Bone marrow aspirate smear. Cropped around one cell. 40× objective, oil immersion.
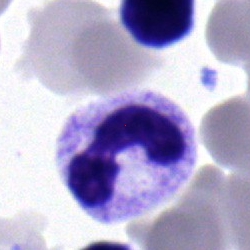This is a segmented neutrophil.